Bone marrow aspirate smear:
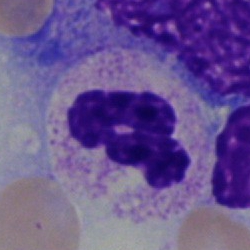

This is a neutrophil (segmented).